Bone marrow smear
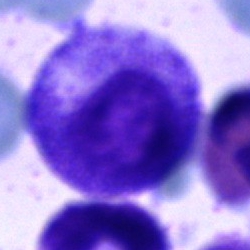 A progranulocyte.